Bone marrow aspirate smear
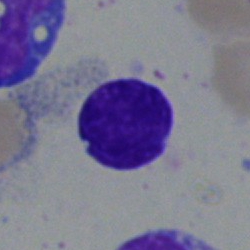Q: What is the morphological classification of this cell?
A: It is a lymphocyte.